Brightfield, 40× oil-immersion objective; bone marrow smear.
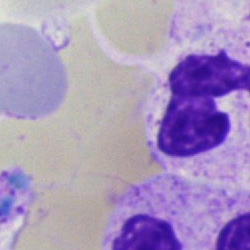 Specimen: bone marrow smear.
Cell: polymorphonuclear neutrophil.
Lineage: myeloid.